Bone marrow aspirate smear
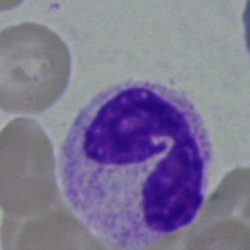

Classification — polymorphonuclear neutrophil.